Peripheral blood film — 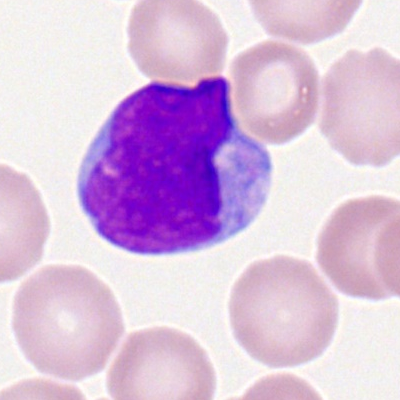

Morphology consistent with a myeloid blast.